Bone marrow aspirate smear
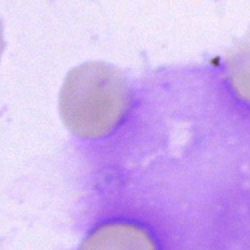
An artefact.